Bone marrow smear: 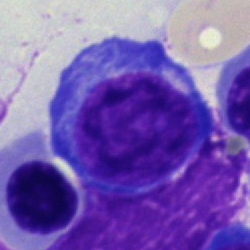The cell type is erythroblast.